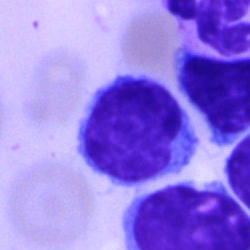
Showing a lymphocyte.